Cell of interest centered in the field. Brightfield, 40× oil-immersion objective. Bone marrow aspirate smear:
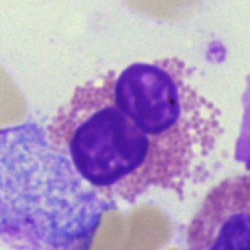
{"cell_type": "eosinophilic granulocyte"}